Bone marrow smear:
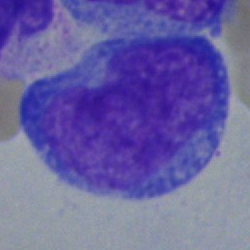 Specimen: bone marrow aspirate smear.
Classification: blast.